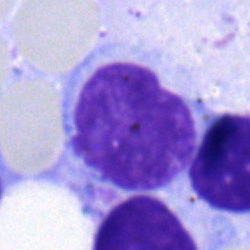 Cell type — lymphocyte.